Bone marrow aspirate smear — 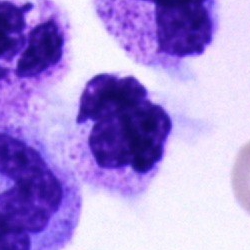

Impression → segmented neutrophil.